Bone marrow aspirate smear.
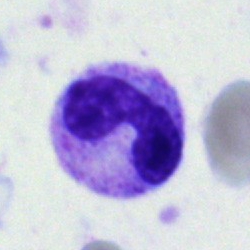Classification: neutrophil (band).